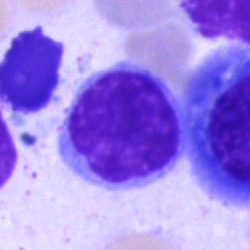

A lymphocyte.